Bone marrow aspirate smear
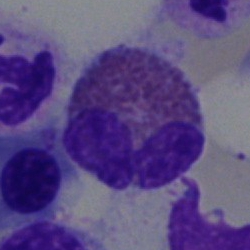The cell type is eosinophilic granulocyte.